Bone marrow aspirate smear:
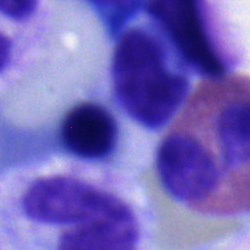

Morphological class — eosinophilic granulocyte.